May-Grünwald-Giemsa/Pappenheim stain; bone marrow aspirate smear; cropped around one cell: 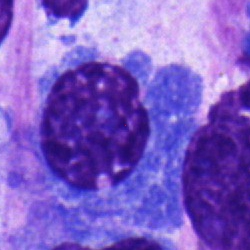Q: Which cell type is shown here?
A: This is a plasmacyte.